Bone marrow smear:
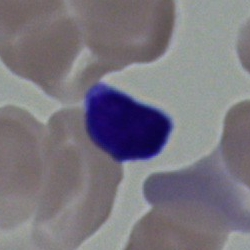

Specimen: bone marrow smear.
Cell type: lymphocyte.